Bone marrow smear:
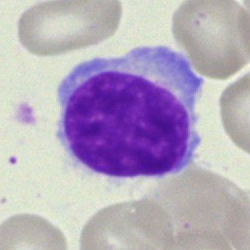
Specimen: bone marrow aspirate smear.
Cell: lymphocyte.